Bone marrow smear; 40× objective, oil immersion; cropped around one cell:
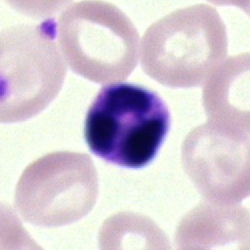

Morphology consistent with an artifact.